MGG-stained · bone marrow aspirate smear.
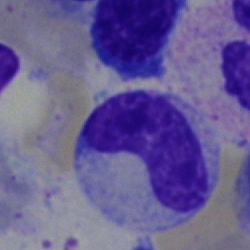 Q: What is shown here?
A: This is a neutrophil (band).